Bone marrow smear — 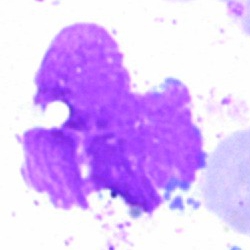 Cell at the center identified as an artefact.